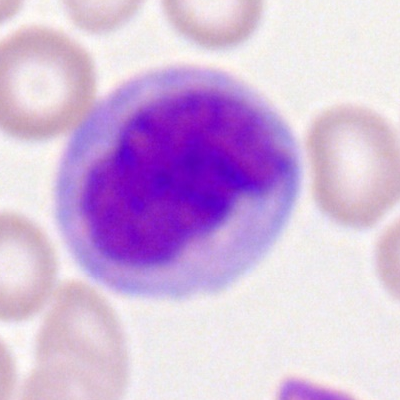
Monocyte.